Image size 360×363. Peripheral blood film
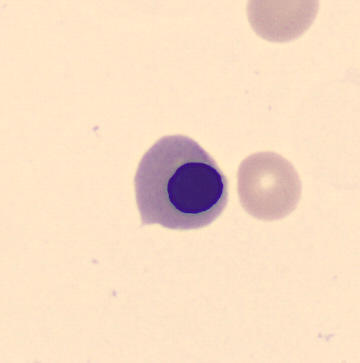
Cell: nucleated red cell.